May-Grünwald-Giemsa stain. Single-cell crop. Bone marrow smear.
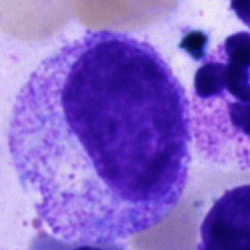Classification: promyelocyte.